Bone marrow aspirate smear.
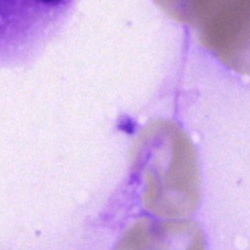 The cell is lymphocyte.